Image size 250×250 · bone marrow smear: 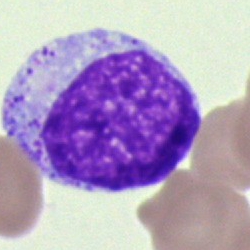Morphological class = myelocyte.